250×250 px · bone marrow smear — 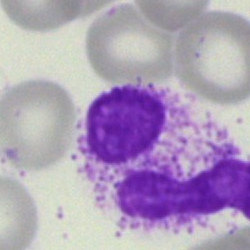 Showing an artefact.